Bone marrow smear: 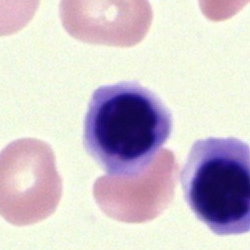

Q: What is the morphological classification of this cell?
A: This is an erythroblast.